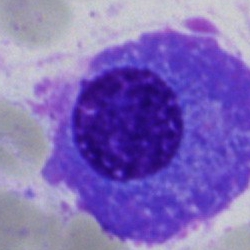
Classification = plasmacyte.